Bone marrow aspirate smear
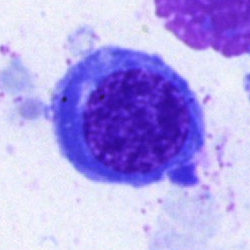

The cell shown is a normoblast.